Bone marrow smear. Brightfield, 40× oil-immersion objective — 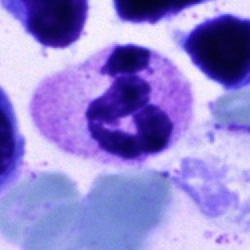
Cell — polymorphonuclear neutrophil.